Brightfield, 40× oil-immersion objective · bone marrow smear:
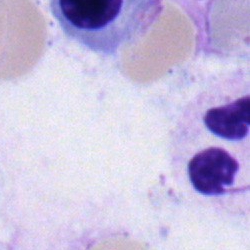 Polymorphonuclear neutrophil.